Bone marrow smear: 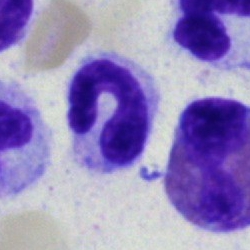

The classification is polymorphonuclear neutrophil.